Bone marrow aspirate smear: 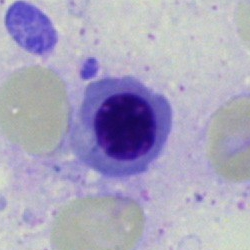
Impression — nucleated red cell.